Bone marrow aspirate smear; single-cell crop: 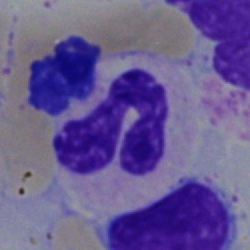Classification = polymorphonuclear neutrophil.